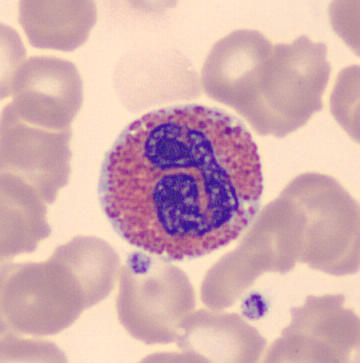

An eosinophil. Acquisition: Peripheral blood smear.